Bone marrow aspirate smear: 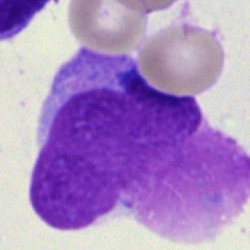 Morphology — artefact.